40× oil immersion; bone marrow aspirate smear; 250×250 px.
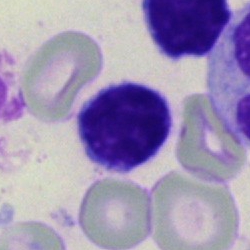
A lymphocyte.